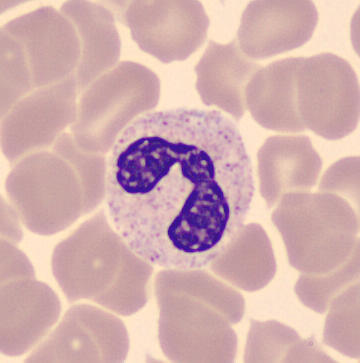
Cell type — segmented neutrophil.